Bone marrow aspirate smear; cell of interest centered in the field.
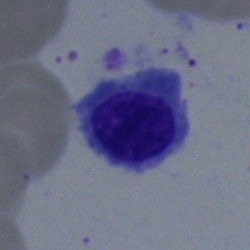Morphology consistent with a nucleated red blood cell.